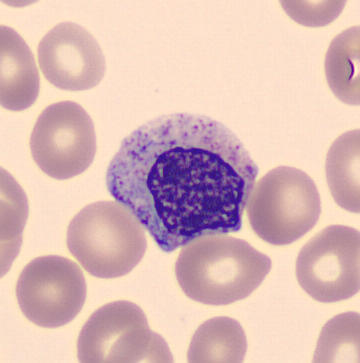 The cell shown is a myelocyte.
Acquisition: Peripheral blood film.